Bone marrow aspirate smear. 250×250: 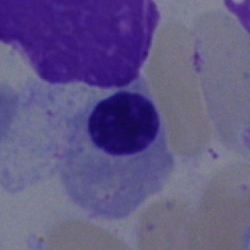

Q: What cell is this?
A: Erythroblast.